250 by 250 pixels; bone marrow smear.
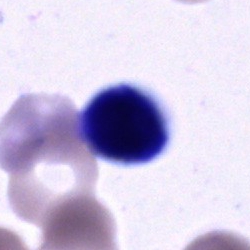
Specimen: bone marrow aspirate smear.
Classification: unidentifiable cell.